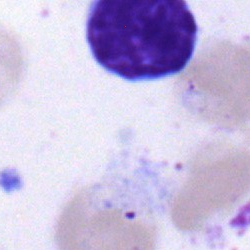

Q: Identify the cell.
A: This is a lymphocyte.